Bone marrow aspirate smear — 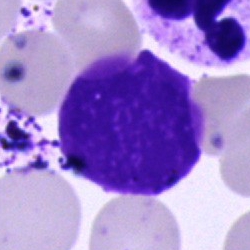
Morphology consistent with an unidentifiable cell.